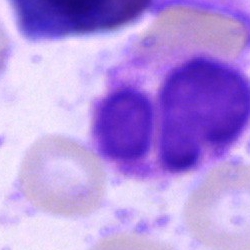Specimen: bone marrow aspirate smear.
Morphological class: artefact.